Bone marrow aspirate smear.
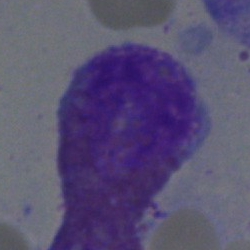
Q: Which cell type is shown here?
A: Eosinophil.